Bone marrow aspirate smear — 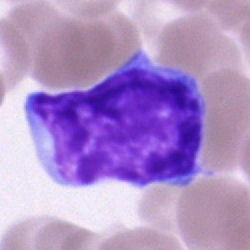
Blast cell.